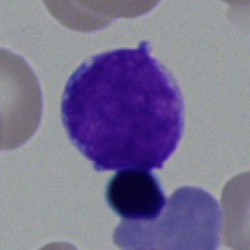Q: What cell is this?
A: Blast cell.